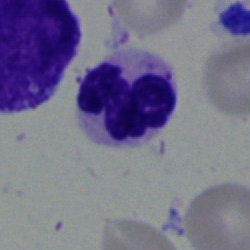

Q: Which cell type is shown here?
A: It is a neutrophil (segmented).